Bone marrow aspirate smear · 40× objective, oil immersion — 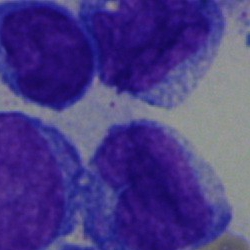 A blast.